Bone marrow aspirate smear — 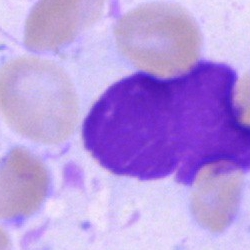

Specimen: bone marrow aspirate smear.
Cell type: artifact.